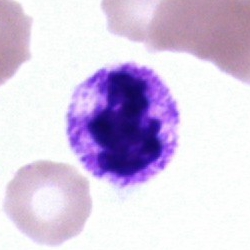A segmented neutrophil on a bone marrow smear.